Bone marrow aspirate smear. Single-cell crop:
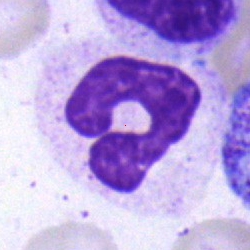

Cell at the center identified as a neutrophil (segmented).